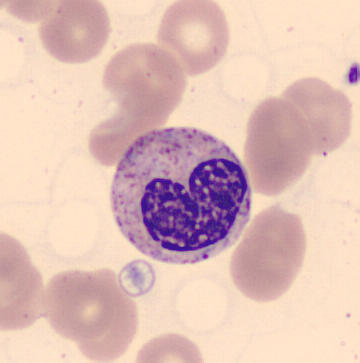

Image: 360×363 px. CellaVision DM96. Peripheral blood film. Q: Identify the cell.
A: Metamyelocyte.